Bone marrow aspirate smear
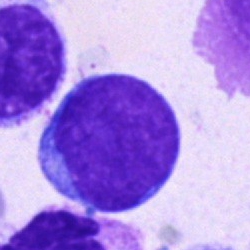
{"cell_type": "blast"}